Bone marrow aspirate smear — 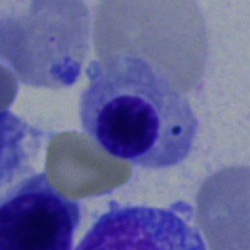

Specimen: bone marrow smear.
Classification: nucleated red cell.
Lineage: erythroid.